Peripheral blood smear — 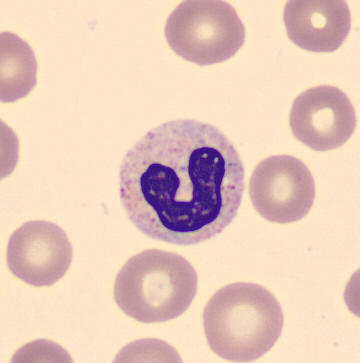{"cell_type": "band neutrophil", "lineage": "myeloid"}